Bone marrow aspirate smear — 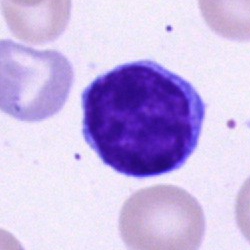 Cell: lymphocyte.